250×250; MGG-stained; bone marrow smear — 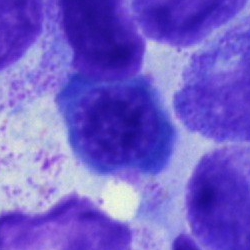Showing a normoblast.